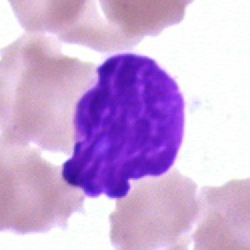

Specimen: bone marrow smear.
Cell: artifact.